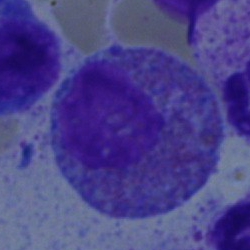
Classification — eosinophil.